Bone marrow aspirate smear · 40× objective, oil immersion · May-Grünwald-Giemsa/Pappenheim stain — 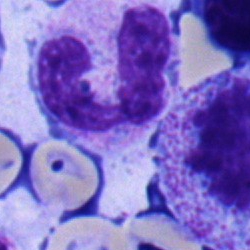
Classification = segmented neutrophil.